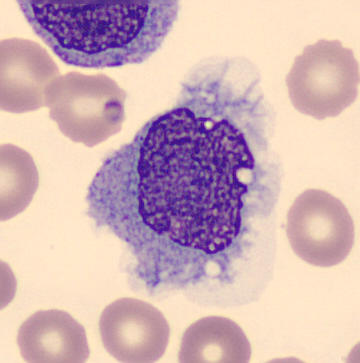
Classification: monocyte.

Peripheral blood film.